Brightfield microscopy, 40× oil immersion · MGG-stained · bone marrow aspirate smear: 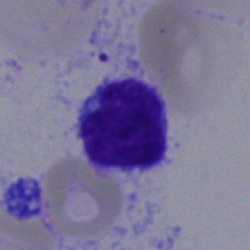

Q: Identify the cell.
A: A lymphocyte.